Bone marrow smear · brightfield, 40× oil-immersion objective · field centered on one cell
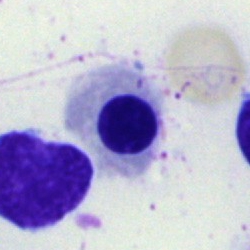

The morphological class is erythroblast.